Bone marrow smear
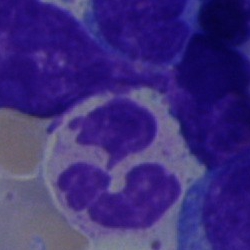 A segmented neutrophil.